MGG-stained; bone marrow aspirate smear
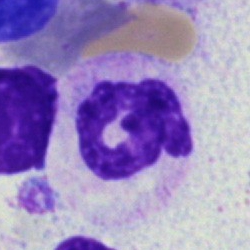
Cell = polymorphonuclear neutrophil.